Single-cell crop. Bone marrow aspirate smear. Pappenheim-stained:
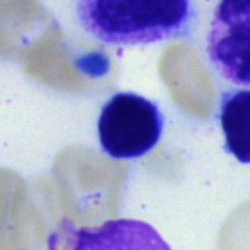 The cell is lymphocyte.